Bone marrow aspirate smear:
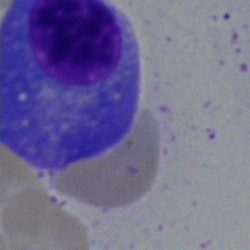Cell at the center identified as a plasmacyte.